Bone marrow aspirate smear: 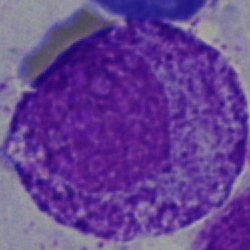
A promyelocyte.